Bone marrow smear:
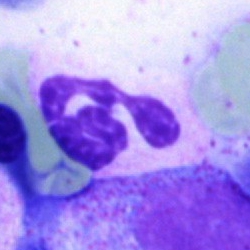

{"cell_type": "polymorphonuclear neutrophil", "lineage": "myeloid"}